Bone marrow smear.
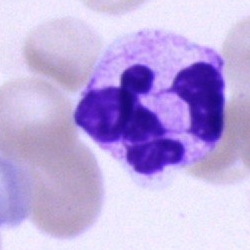The classification is segmented neutrophil.